Bone marrow aspirate smear · single-cell crop — 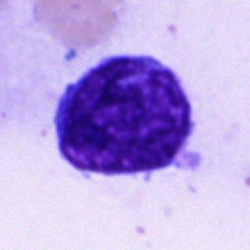 {"cell_type": "artefact"}